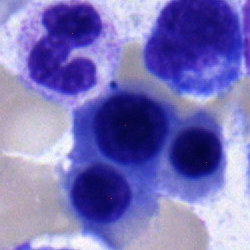 The classification is nucleated red cell.